Bone marrow aspirate smear
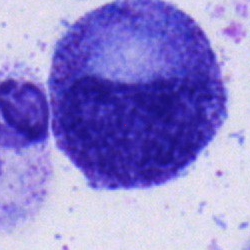Q: Identify the cell.
A: It is a promyelocyte.